May-Grünwald-Giemsa/Pappenheim stain · bone marrow smear · 40× oil immersion
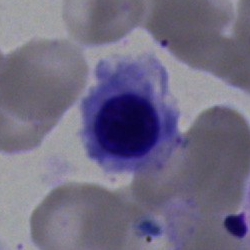
{"cell_type": "normoblast", "lineage": "erythroid"}